Bone marrow smear: 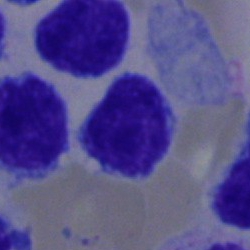

The cell shown is a lymphocyte.